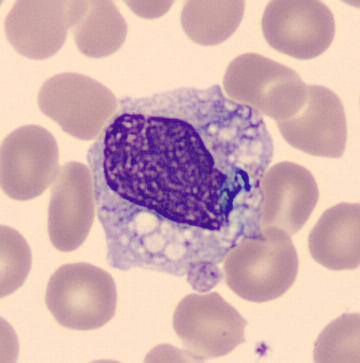
Morphology consistent with a monocyte.